40× oil immersion · bone marrow smear — 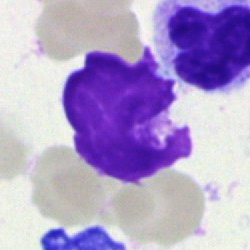 Q: What is shown here?
A: It is an artifact.